Bone marrow smear. Pappenheim-stained. Single-cell crop — 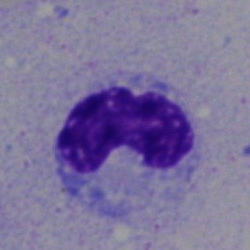

Morphology → stab cell.